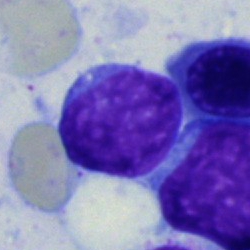 Impression → lymphocyte.